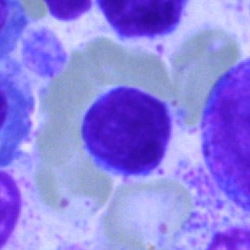

This is a lymphocyte.